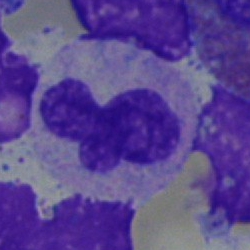

Classification — band-form neutrophil.